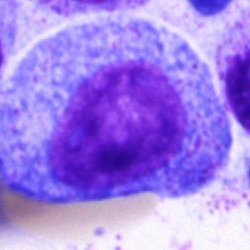 Showing a promyelocyte.